Bone marrow smear.
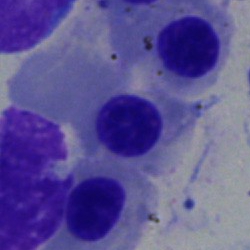
Q: What type of cell is this?
A: It is a nucleated red blood cell.